Bone marrow smear; MGG-stained:
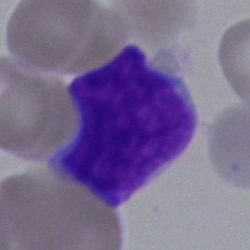 Classification: blast.